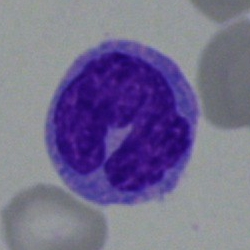
Impression — monocyte.